Field centered on one cell · bone marrow smear — 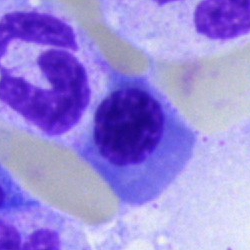

Normoblast.